Bone marrow smear — 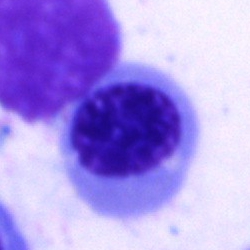Morphology consistent with a nucleated red blood cell.